Bone marrow smear
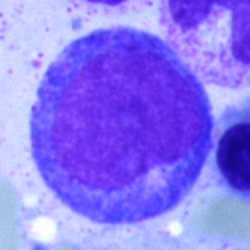
Specimen: bone marrow aspirate smear.
Morphological class: promyelocyte.
Lineage: myeloid.